May-Grünwald-Giemsa/Pappenheim stain; bone marrow smear:
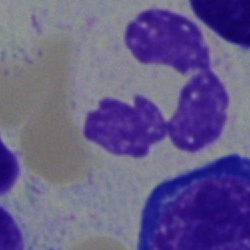
Cell type: polymorphonuclear neutrophil.